Image size 250×250; 40× oil immersion; bone marrow aspirate smear
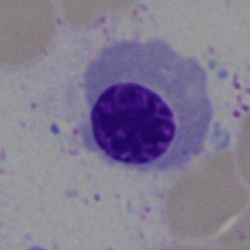 Normoblast.